Single-cell crop; bone marrow smear; 40× oil immersion — 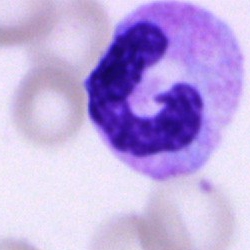
Morphology → polymorphonuclear neutrophil.